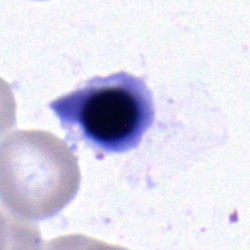Cell type — erythroblast.